Bone marrow aspirate smear: 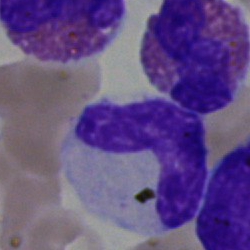 Stab cell.